May-Grünwald-Giemsa/Pappenheim stain; brightfield, 40× oil-immersion objective; bone marrow aspirate smear
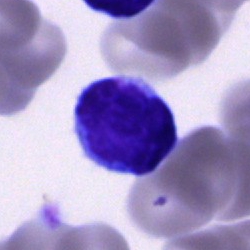 Morphology → lymphocyte.